May-Grünwald-Giemsa/Pappenheim stain; bone marrow aspirate smear — 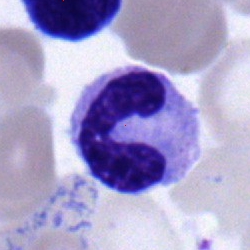 Q: Which cell type is shown here?
A: A band-form neutrophil.